Bone marrow smear; single-cell crop; image size 250×250
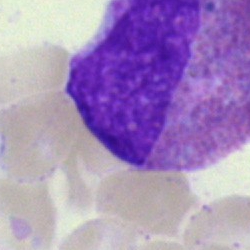 Specimen: bone marrow smear.
Morphological class: eosinophilic granulocyte.
Lineage: myeloid.